Bone marrow aspirate smear; single-cell crop.
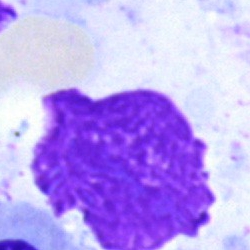

The cell shown is an artefact.